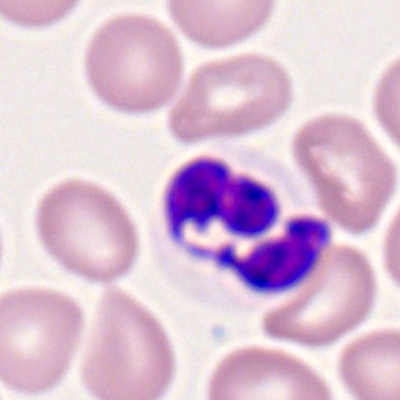 Morphological class: neutrophil (segmented).